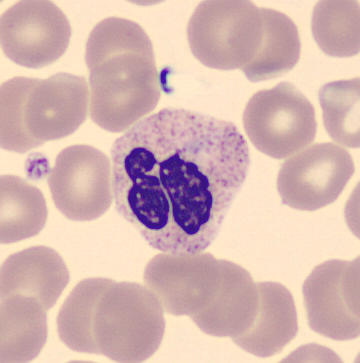 Peripheral blood film. Morphological class = polymorphonuclear neutrophil.